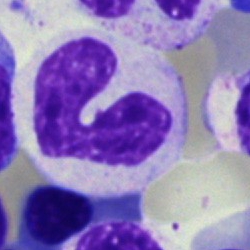 Cell type — neutrophil (band).